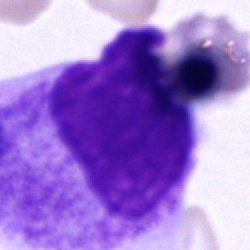 Q: What type of cell is this?
A: This is a progranulocyte.